Bone marrow smear: 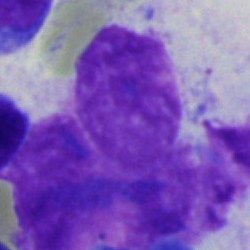The cell type is artifact.